Bone marrow aspirate smear
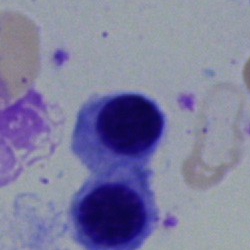 Impression → nucleated red cell.